Bone marrow smear
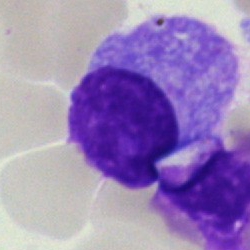The cell is plasmacyte.